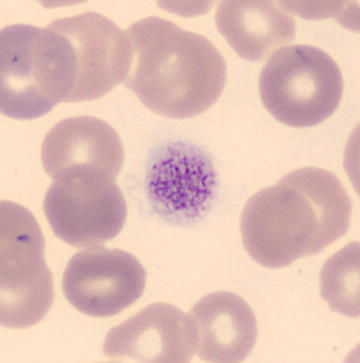 Automated cell imaging (CellaVision DM96) · peripheral blood film · 360 by 363 pixels.
Morphology consistent with a platelet.